Brightfield microscopy, 40× oil immersion · bone marrow smear
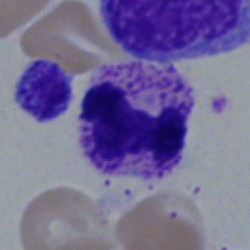
Morphology consistent with a neutrophil (segmented).